Bone marrow aspirate smear. 250×250 px:
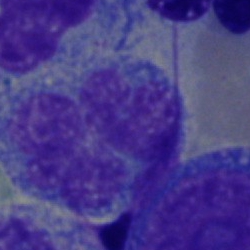
Morphology consistent with a monocyte.